Bone marrow aspirate smear.
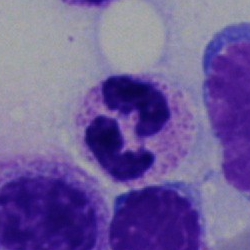 Morphological class = neutrophil (segmented).